Peripheral blood film: 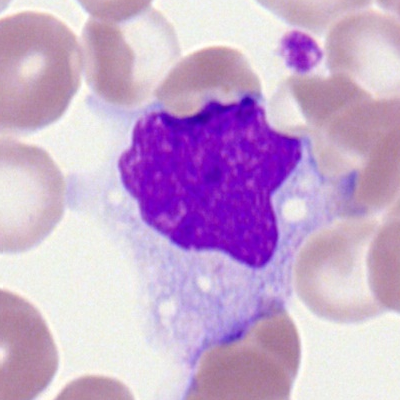
Classification = monocyte.